Bone marrow aspirate smear.
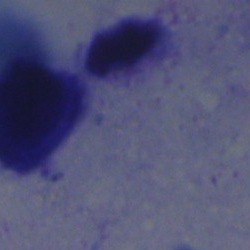 Q: What is shown here?
A: Artefact.